Image size 250×250 · bone marrow smear — 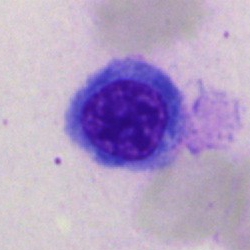 Impression — nucleated red blood cell.